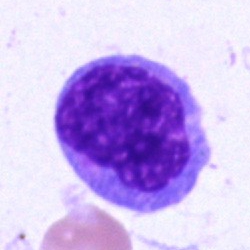Q: What is shown here?
A: This is a monocyte.